Bone marrow smear; May-Grünwald-Giemsa stain.
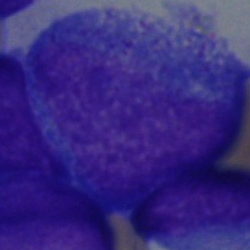

Specimen: bone marrow smear.
Cell: promyelocyte.
Lineage: myeloid.